Bone marrow aspirate smear:
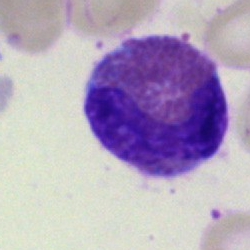

Specimen: bone marrow aspirate smear.
Cell type: eosinophilic granulocyte.
Lineage: myeloid.